Bone marrow aspirate smear; brightfield microscopy, 40× oil immersion; May-Grünwald-Giemsa stain:
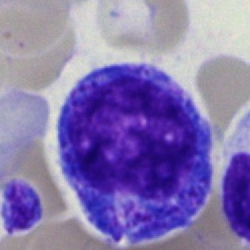

Specimen: bone marrow aspirate smear.
Cell: promyelocyte.
Lineage: myeloid.